Bone marrow smear: 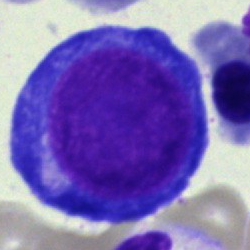

Q: Which cell type is shown here?
A: It is a pronormoblast.